Bone marrow aspirate smear.
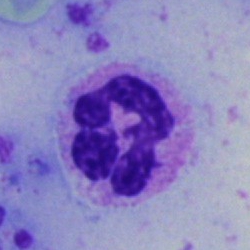

Cell at the center identified as a neutrophil (segmented).